Pappenheim-stained · bone marrow aspirate smear
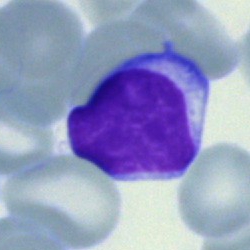

Showing a lymphocyte.